Bone marrow smear.
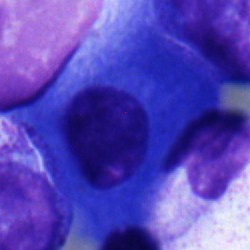

Plasma cell.